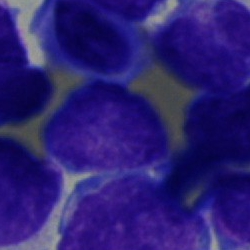
Morphological class: blast cell.